Bone marrow smear: 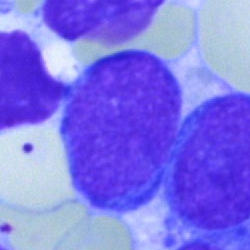
Morphological class: blast.